MGG-stained. Brightfield microscopy, 40× oil immersion. Bone marrow smear.
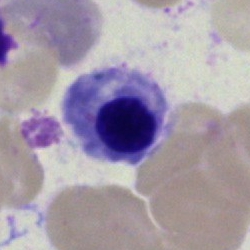Classification = nucleated red blood cell.